May-Grünwald-Giemsa stain; bone marrow aspirate smear
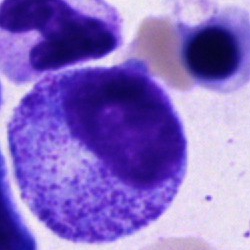 The morphological class is promyelocyte.